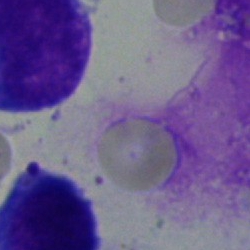This is an artifact.